Bone marrow smear. 250×250 px — 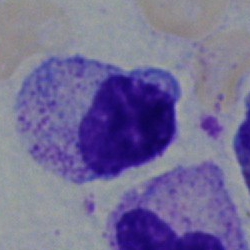

The cell shown is a myelocyte.